May-Grünwald-Giemsa stain. Bone marrow smear: 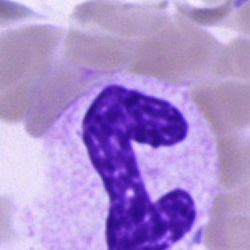

Morphological class = stab cell.